MGG stain. Peripheral blood film — 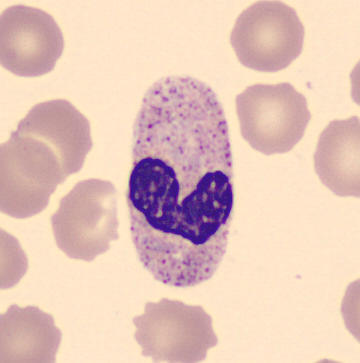

Specimen: peripheral blood smear.
Classification: band-form neutrophil.